Bone marrow smear. MGG-stained. Image size 250×250
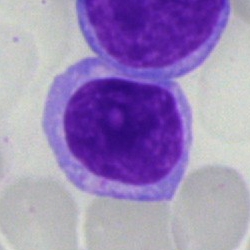Cell type: lymphocyte.